Bone marrow aspirate smear — 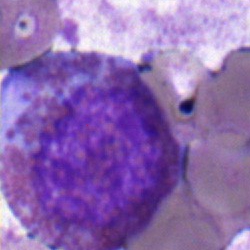Showing an eosinophil.